40× objective, oil immersion. Bone marrow smear:
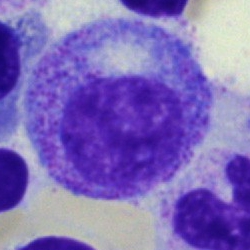

Q: What cell is this?
A: It is a promyelocyte.